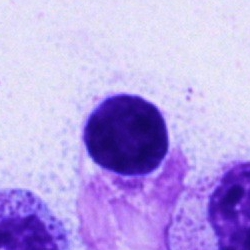 Bone marrow smear showing a lymphocyte.